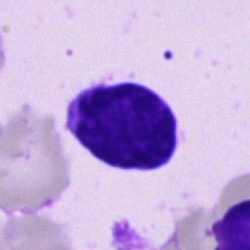 Classification = lymphocyte.